Romanowsky stain · peripheral blood smear — 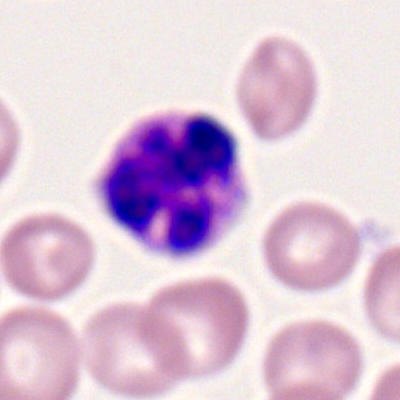
A neutrophil (segmented).